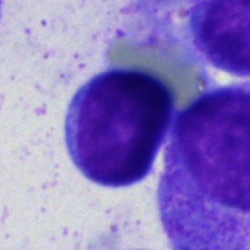
Specimen: bone marrow smear.
Morphological class: lymphocyte.